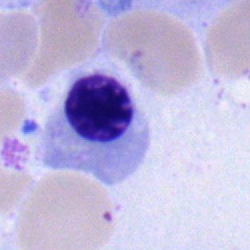
Specimen: bone marrow aspirate smear.
Cell: normoblast.